250×250; bone marrow smear:
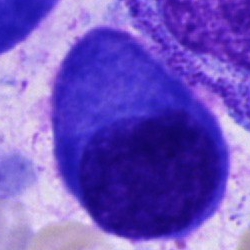

A plasma cell.